40× oil immersion · bone marrow aspirate smear:
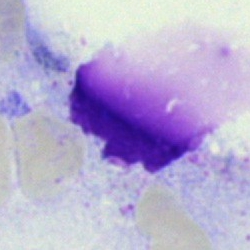Morphology consistent with an artifact.